MGG-stained · single-cell crop · bone marrow smear — 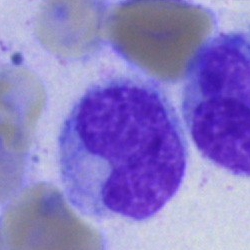
{"cell_type": "band neutrophil"}